May-Grünwald-Giemsa/Pappenheim stain. Bone marrow smear — 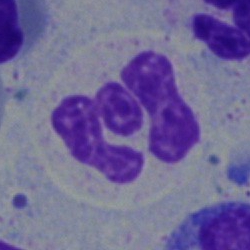

The cell shown is a polymorphonuclear neutrophil.